Bone marrow smear · brightfield microscopy, 40× oil immersion.
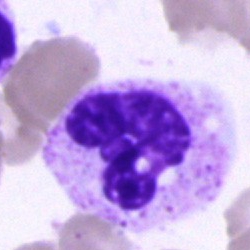

Showing a neutrophil (segmented).